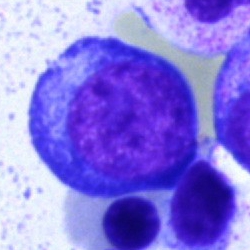

This is a proerythroblast.